Bone marrow aspirate smear · 250×250 px.
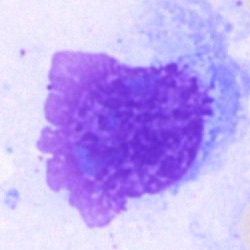

Cell type — artifact.